Image size 250×250; bone marrow smear; May-Grünwald-Giemsa stain
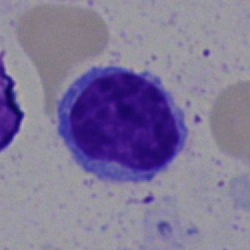

Q: What is the morphological classification of this cell?
A: A lymphocyte.